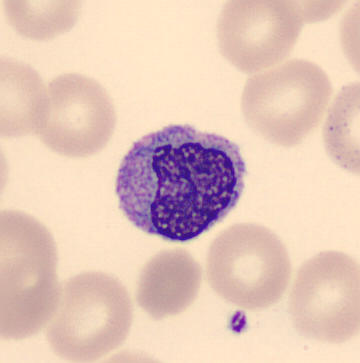Q: What is shown here?
A: It is a monocyte.